250×250. 40× oil immersion. Bone marrow smear — 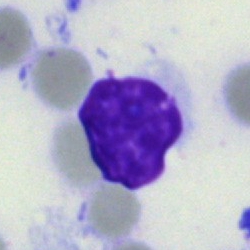 Q: What is shown here?
A: Artefact.